Bone marrow aspirate smear.
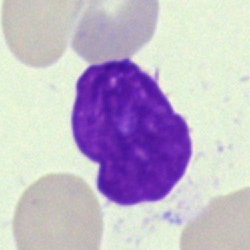 An unidentifiable cell.